250 by 250 pixels; bone marrow aspirate smear — 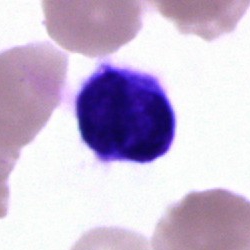Q: What cell is this?
A: It is a lymphocyte.